250×250 px · bone marrow aspirate smear · single-cell crop: 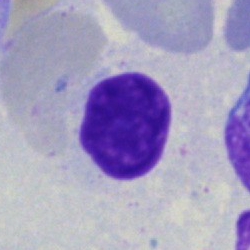

Impression → artifact.